Brightfield microscopy, 40× oil immersion; bone marrow aspirate smear; single-cell crop — 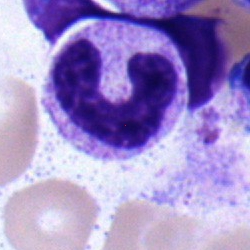
A band-form neutrophil.